May-Grünwald-Giemsa stain; bone marrow aspirate smear:
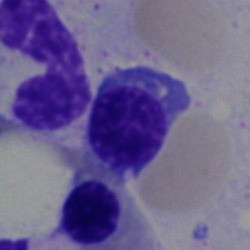 Morphological class — normoblast.